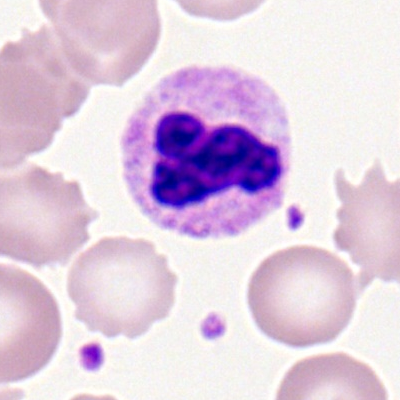The cell shown is a neutrophil (segmented).